Bone marrow aspirate smear.
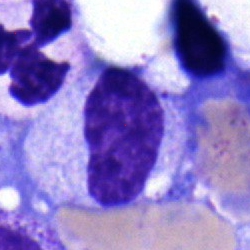Morphology → metamyelocyte.